Bone marrow aspirate smear · cell of interest centered in the field · image size 250×250
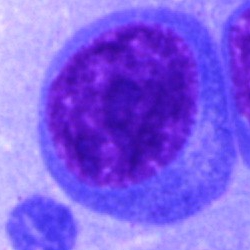
Q: Identify the cell.
A: A plasma cell.